MGG-stained · bone marrow aspirate smear — 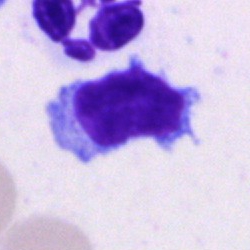The cell shown is a lymphocyte.